250 by 250 pixels · Pappenheim-stained · bone marrow smear: 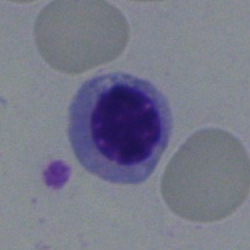 A normoblast.